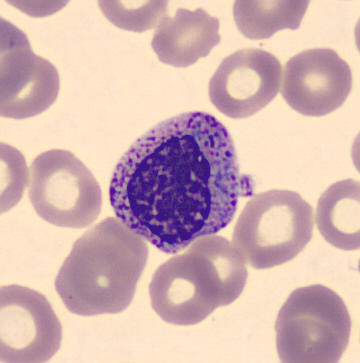

Identified as a metamyelocyte.